Bone marrow aspirate smear; field centered on one cell:
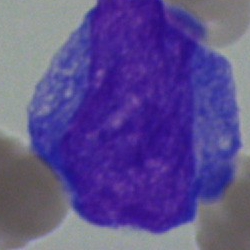 Impression — basophil.